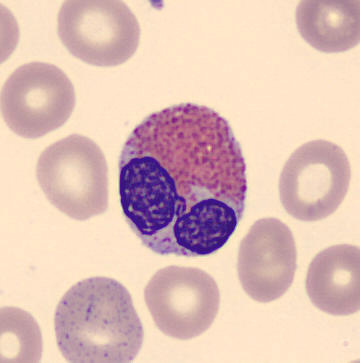May-Grünwald-Giemsa-stained · imaged on a CellaVision DM96 analyser · peripheral blood film.

This is an eosinophil.